Bone marrow smear:
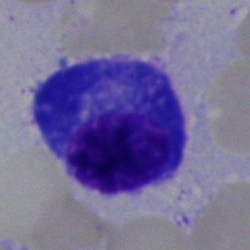 Morphological class = plasmacyte.